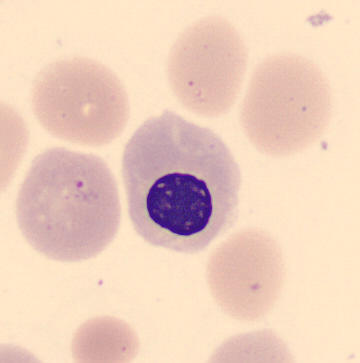Image: Cropped around one cell. Specimen: peripheral blood film.
Morphological class: nucleated red blood cell.